Bone marrow smear:
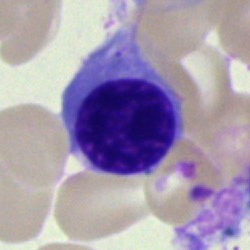
Q: What type of cell is this?
A: It is a nucleated red blood cell.